Bone marrow smear. May-Grünwald-Giemsa stain — 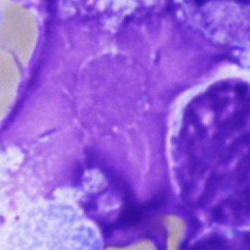Q: What is shown here?
A: An artifact.